Bone marrow aspirate smear · brightfield, 40× oil-immersion objective:
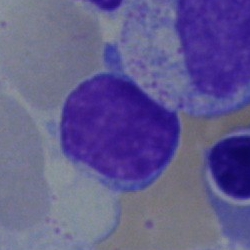
Q: What cell is this?
A: A lymphocyte.